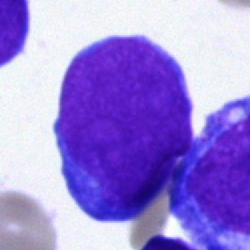
Cell — blast.